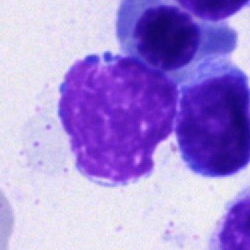

Artefact.